Bone marrow smear — 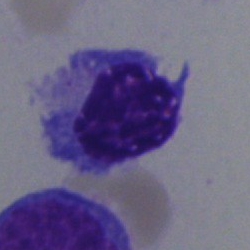

Morphology consistent with a nucleated red blood cell.